Bone marrow aspirate smear — 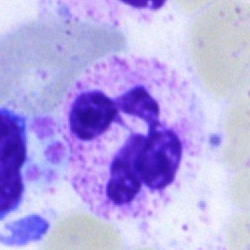 This is a polymorphonuclear neutrophil.